Bone marrow aspirate smear · 40× objective, oil immersion.
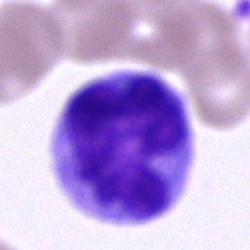
A monocyte.